Bone marrow smear. MGG-stained — 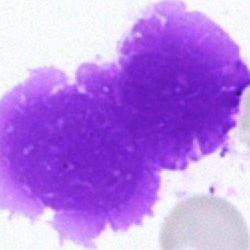
This is an artefact.